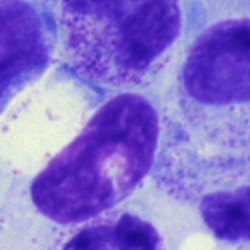An unidentifiable cell.